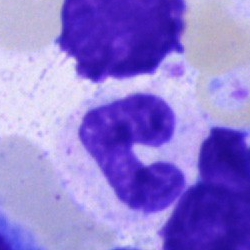 Q: Identify the cell.
A: It is a stab cell.